Brightfield microscopy, 40× oil immersion. 250×250. Bone marrow aspirate smear
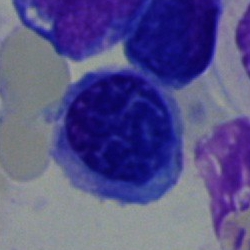Erythroblast.